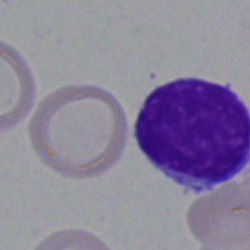

Cell at the center identified as a lymphocyte.